Bone marrow aspirate smear. May-Grünwald-Giemsa/Pappenheim stain. Cell of interest centered in the field
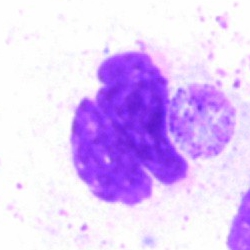{"cell_type": "artefact"}